Bone marrow aspirate smear. May-Grünwald-Giemsa/Pappenheim stain — 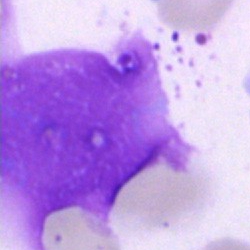
Q: What is shown here?
A: This is an artefact.